Bone marrow aspirate smear; single-cell crop — 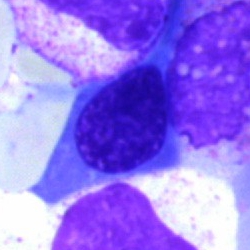

Specimen: bone marrow aspirate smear.
Morphological class: nucleated red cell.
Lineage: erythroid.